Bone marrow aspirate smear — 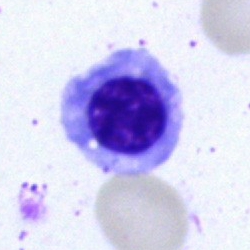
Cell — nucleated red cell.